Bone marrow smear · 40× oil immersion
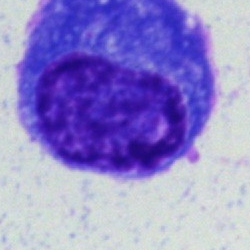
Q: Identify the cell.
A: Plasma cell.